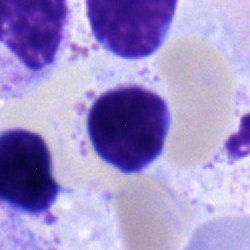
{"cell_type": "lymphocyte"}